Pappenheim-stained · bone marrow smear:
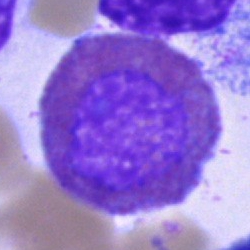 Q: Identify the cell.
A: It is an eosinophil.